Cell of interest centered in the field; bone marrow smear: 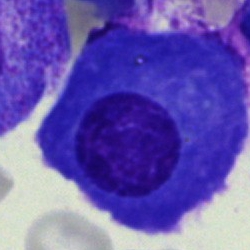
Classification — plasma cell.